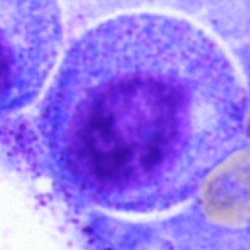
This is a progranulocyte.